Bone marrow aspirate smear.
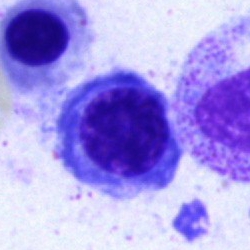 Specimen: bone marrow smear.
Cell: nucleated red blood cell.
Lineage: erythroid.